Peripheral blood smear — 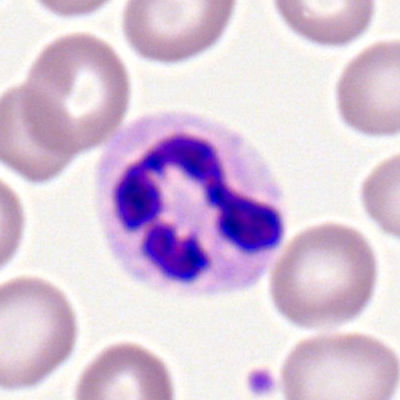

Specimen: peripheral blood film.
Morphological class: polymorphonuclear neutrophil.
Lineage: myeloid.